Bone marrow aspirate smear — 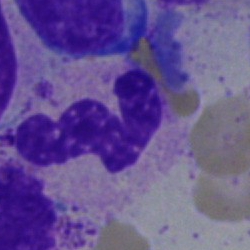Specimen: bone marrow smear.
Classification: neutrophil (segmented).
Lineage: myeloid.